400×400 · peripheral blood smear · Romanowsky-stained: 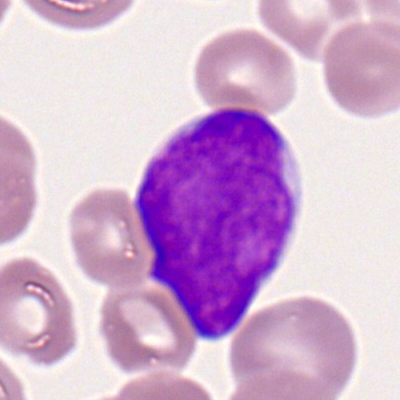

Myeloid blast.